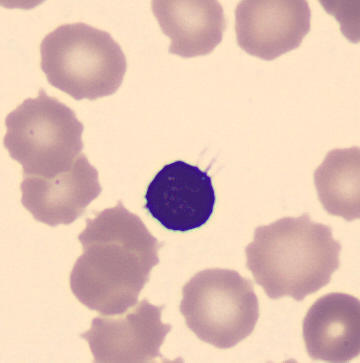

From a peripheral blood smear: a lymphocyte.